Bone marrow aspirate smear · 250×250 — 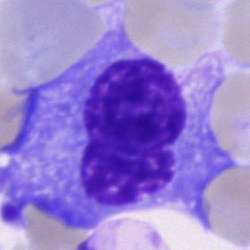 Showing a plasmacyte.